Cell of interest centered in the field · bone marrow smear:
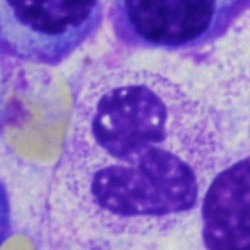 Morphological class = stab cell.